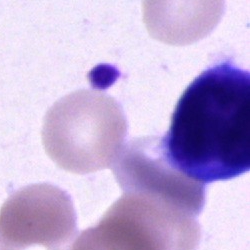 A blast cell on a bone marrow smear.